Bone marrow aspirate smear — 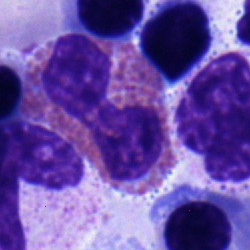An eosinophilic granulocyte.